Bone marrow aspirate smear
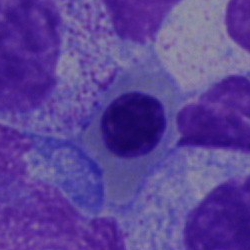

Cell type = nucleated red blood cell.